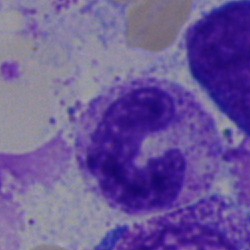 Morphology consistent with a neutrophil (band).